Bone marrow aspirate smear · 40× objective, oil immersion:
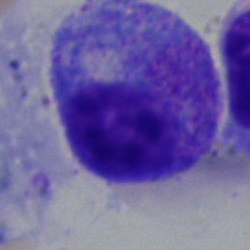

Q: What cell is this?
A: Promyelocyte.